Bone marrow aspirate smear — 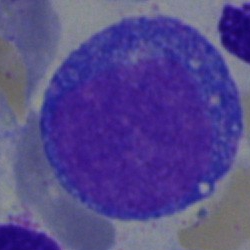
Impression — promyelocyte.